Bone marrow smear: 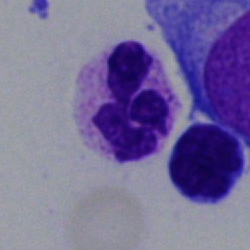Q: Which cell type is shown here?
A: Neutrophil (segmented).